Bone marrow smear; May-Grünwald-Giemsa stain:
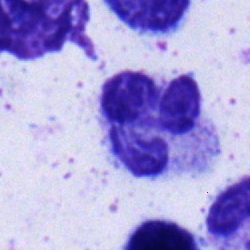 Cell at the center identified as a polymorphonuclear neutrophil.